May-Grünwald-Giemsa stain. Bone marrow aspirate smear — 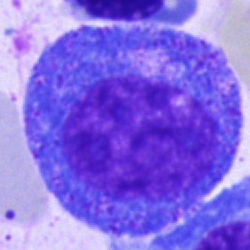

Specimen: bone marrow smear.
Cell: promyelocyte.